Bone marrow smear; May-Grünwald-Giemsa stain:
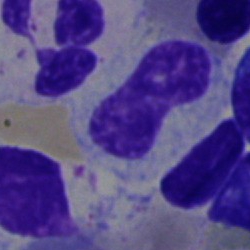

Cell — band-form neutrophil.